Bone marrow aspirate smear; MGG-stained:
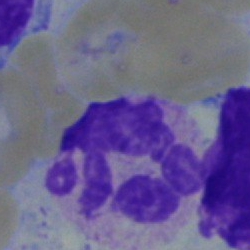 The cell is segmented neutrophil.